Bone marrow aspirate smear: 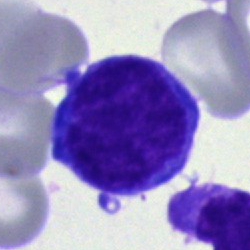Showing a blast cell.